Cell of interest centered in the field; bone marrow aspirate smear: 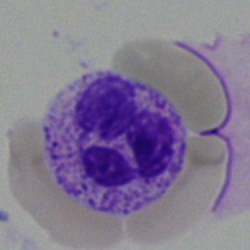

The classification is neutrophil (segmented).